Bone marrow aspirate smear; field centered on one cell — 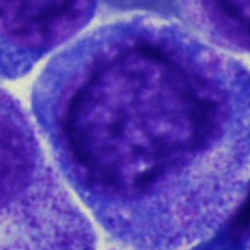

Classification — progranulocyte.